Bone marrow smear · 40× objective, oil immersion
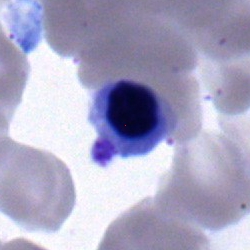Impression → nucleated red blood cell.